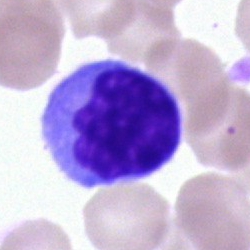Q: What cell is this?
A: This is a lymphocyte.